Peripheral blood film: 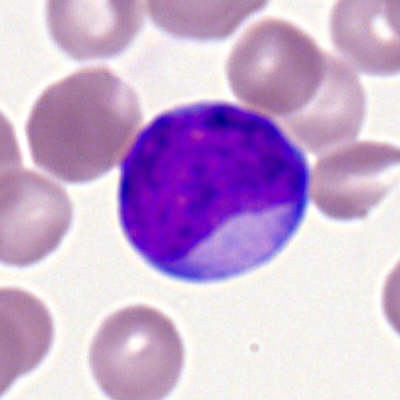Specimen: peripheral blood film.
Classification: myeloid blast.
Lineage: myeloid.